Bone marrow smear: 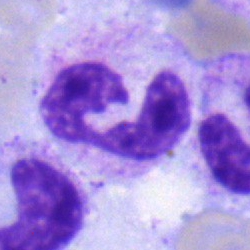
Cell at the center identified as a segmented neutrophil.